Bone marrow smear — 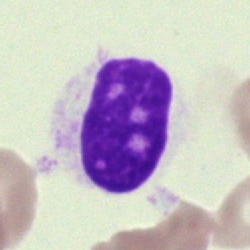An unidentifiable cell.